Bone marrow aspirate smear · single-cell crop
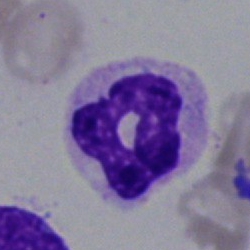 Q: What is the morphological classification of this cell?
A: Segmented neutrophil.